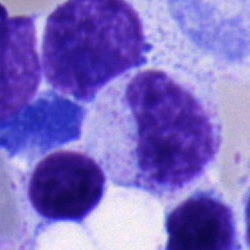 Q: What is the morphological classification of this cell?
A: This is a metamyelocyte.